Bone marrow aspirate smear:
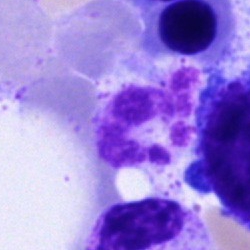 {"cell_type": "artifact"}